Bone marrow aspirate smear. Field centered on one cell. Brightfield microscopy, 40× oil immersion
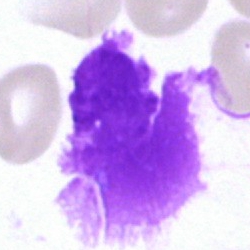
An artefact.